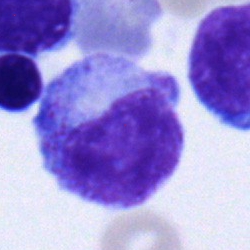

Cell at the center identified as a metamyelocyte.